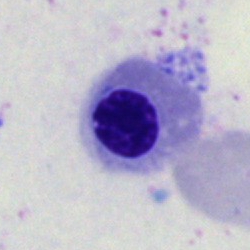A normoblast on a bone marrow smear.